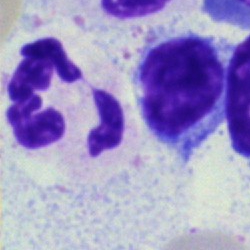 Morphology — polymorphonuclear neutrophil.